Romanowsky-stained · field centered on one cell · peripheral blood smear:
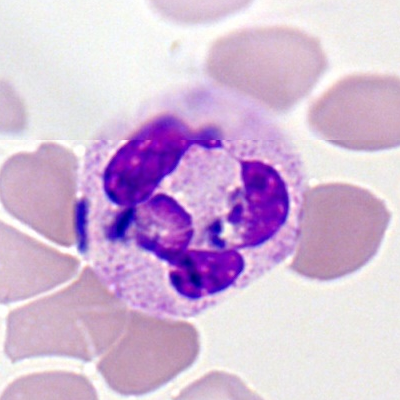
Q: What is the morphological classification of this cell?
A: A neutrophil (segmented).